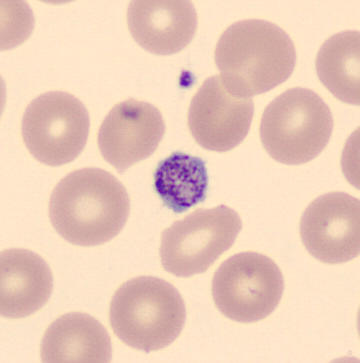 Peripheral blood smear showing a platelet.